MGG-stained · bone marrow aspirate smear: 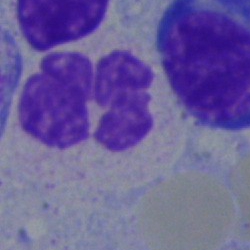

Impression → polymorphonuclear neutrophil.